Image size 250×250. Bone marrow smear:
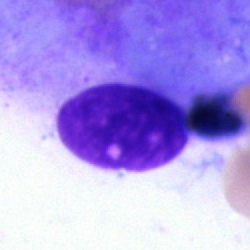{"cell_type": "artefact"}